Bone marrow smear: 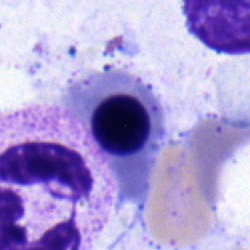 Classification — nucleated red blood cell.